Bone marrow smear — 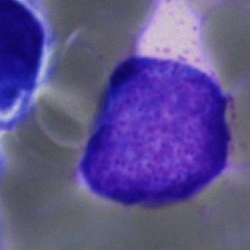

Cell type — promyelocyte.